May-Grünwald-Giemsa stain. Bone marrow aspirate smear.
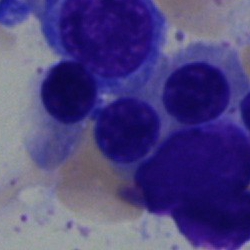 Specimen: bone marrow aspirate smear.
Morphological class: nucleated red blood cell.